Bone marrow smear
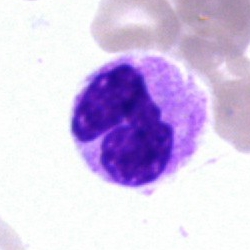
Neutrophil (segmented).